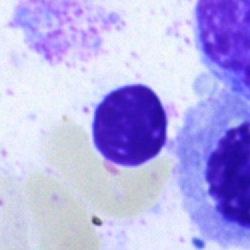

Q: What is the morphological classification of this cell?
A: A lymphocyte.